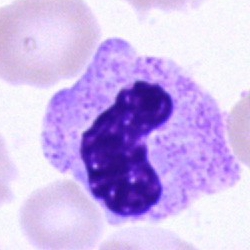 Single-cell crop from a bone marrow smear: segmented neutrophil.